Bone marrow aspirate smear:
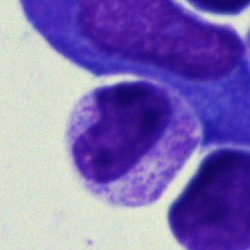Cell at the center identified as a band neutrophil.